Bone marrow aspirate smear: 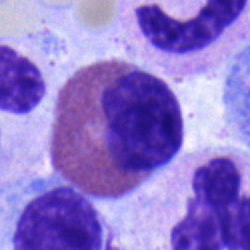 Cell at the center identified as an eosinophilic granulocyte.